Bone marrow smear — 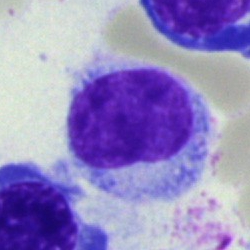 This is a hairy cell.